Bone marrow aspirate smear:
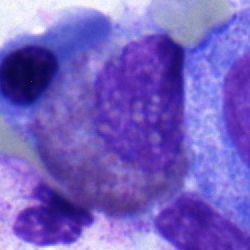Morphology consistent with an eosinophil.